250×250 px; Pappenheim-stained; bone marrow aspirate smear
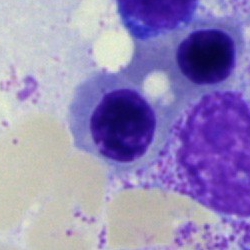
Erythroblast.